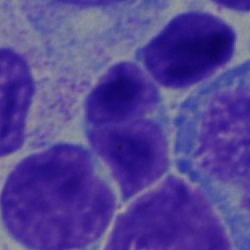

Q: What is shown here?
A: Lymphocyte.